Bone marrow smear
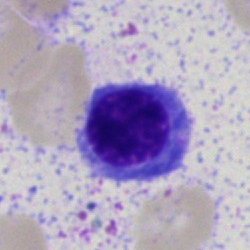
Showing a nucleated red blood cell.